Bone marrow smear: 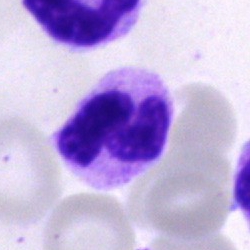
Specimen: bone marrow aspirate smear.
Morphological class: segmented neutrophil.